Brightfield, 40× oil-immersion objective; bone marrow aspirate smear; 250 by 250 pixels — 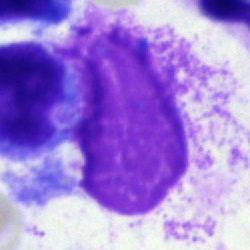 Q: What is shown here?
A: Artifact.